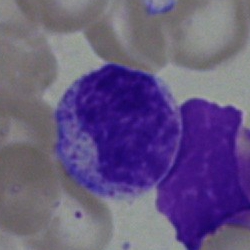Morphological class: metamyelocyte.